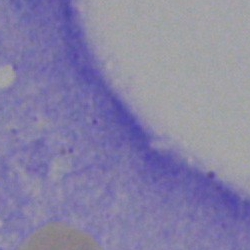

Morphology → artefact.